Peripheral blood film
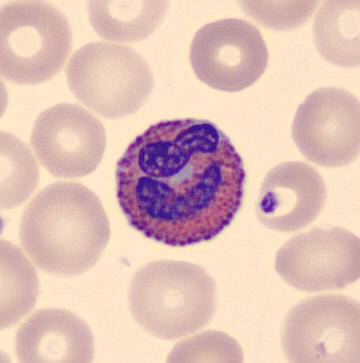
Morphology → eosinophil.